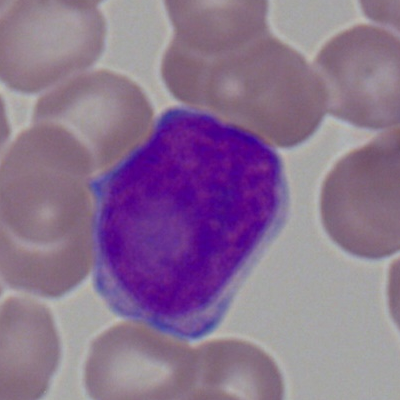{"cell_type": "myeloid blast", "lineage": "myeloid"}